Bone marrow aspirate smear; May-Grünwald-Giemsa/Pappenheim stain — 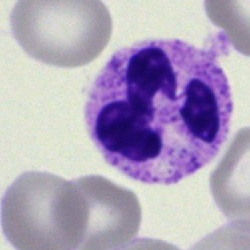 Segmented neutrophil.